Bone marrow aspirate smear
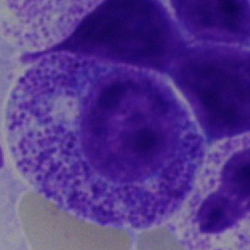

Specimen: bone marrow smear.
Classification: myelocyte.
Lineage: myeloid.